Bone marrow aspirate smear — 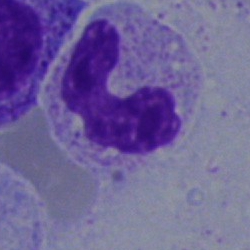 This is a stab cell.